250×250 px. Bone marrow smear. Single-cell crop:
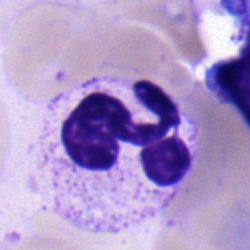
Cell at the center identified as a neutrophil (segmented).